Bone marrow aspirate smear; cell of interest centered in the field: 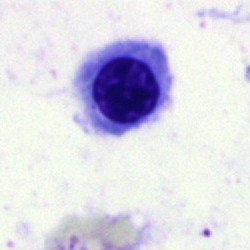 Q: Identify the cell.
A: Normoblast.